Bone marrow smear; cell of interest centered in the field — 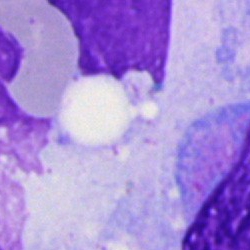

Artefact.